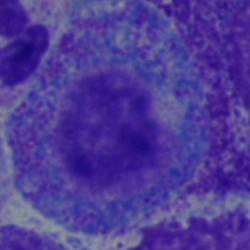Morphological class = promyelocyte.